Bone marrow aspirate smear:
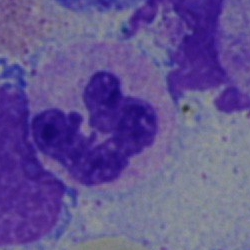The cell type is segmented neutrophil.